Bone marrow aspirate smear.
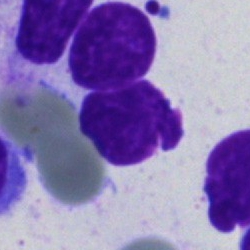 Morphological class: artifact.